100× oil immersion, 14.14 px/µm; 400 by 400 pixels; peripheral blood smear:
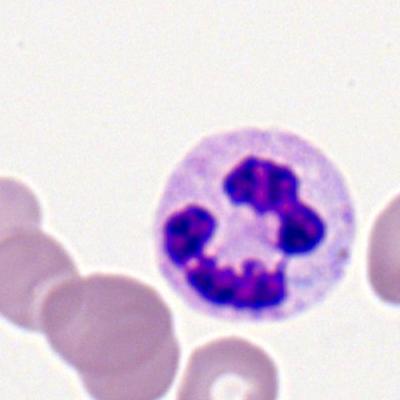

Q: Identify the cell.
A: A polymorphonuclear neutrophil.